Peripheral blood film
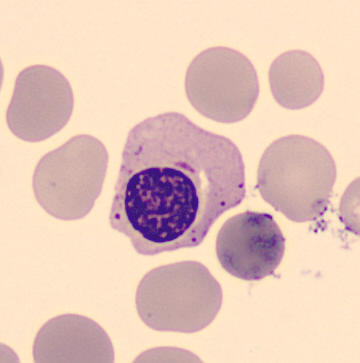
A nucleated red blood cell.